Bone marrow aspirate smear. May-Grünwald-Giemsa stain.
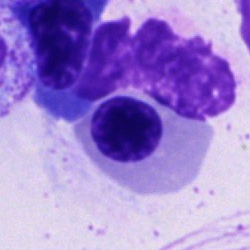The cell shown is an erythroblast.